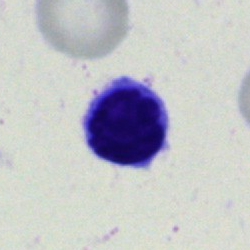Q: Which cell type is shown here?
A: It is a lymphocyte.